Bone marrow aspirate smear:
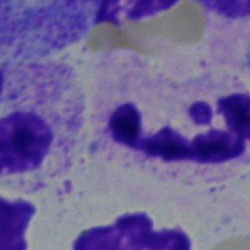

Cell at the center identified as a polymorphonuclear neutrophil.